Bone marrow smear: 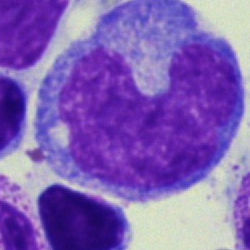
{"cell_type": "monocyte"}